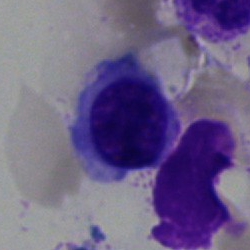Specimen: bone marrow smear.
Classification: nucleated red cell.
Lineage: erythroid.